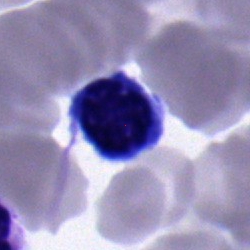
Classification = lymphocyte.